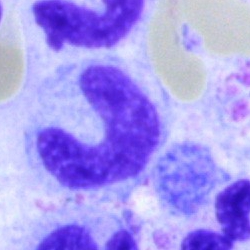Showing a stab cell.